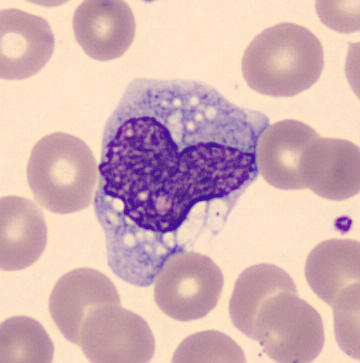

Image: CellaVision DM96 digital cell image · peripheral blood smear.

Cell type = monocyte.